250×250 · bone marrow aspirate smear
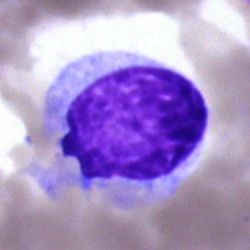
This is a hairy cell.